Bone marrow smear
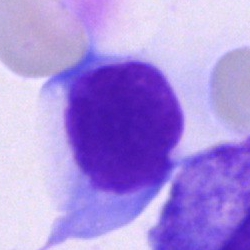Classification: artifact.